Bone marrow aspirate smear:
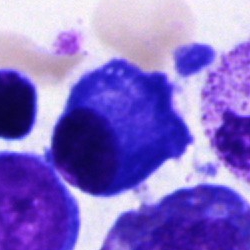 Morphology — plasmacyte.